Bone marrow aspirate smear:
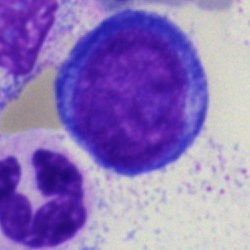 Cell at the center identified as a pronormoblast.